Bone marrow smear; field centered on one cell
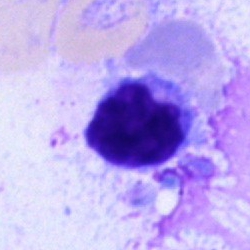
Q: Which cell type is shown here?
A: A lymphocyte.